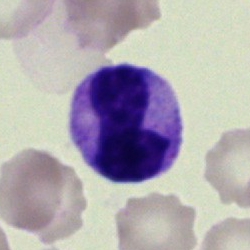Bone marrow aspirate smear, cell at the center — band-form neutrophil.